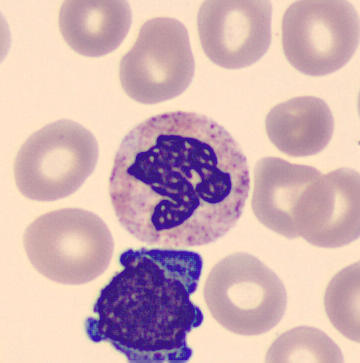 Peripheral blood film · single-cell crop.
Cell = neutrophil (segmented).